Bone marrow smear. Pappenheim-stained: 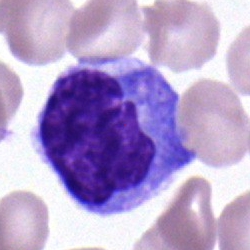

Cell at the center identified as a monocyte.